Bone marrow aspirate smear
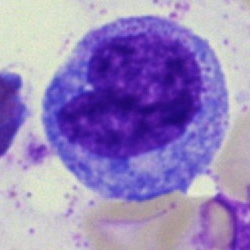

Morphology consistent with a progranulocyte.